Bone marrow smear. Field centered on one cell
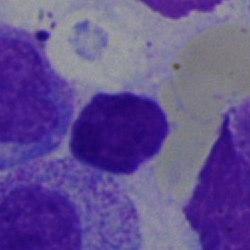 The cell type is lymphocyte.